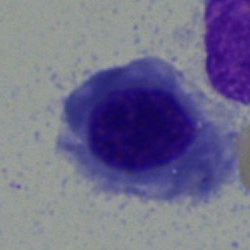

Bone marrow smear showing a normoblast.